Cell of interest centered in the field; bone marrow smear.
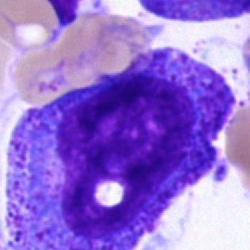 Q: What is the morphological classification of this cell?
A: This is a promyelocyte.